Bone marrow aspirate smear. 40× objective, oil immersion — 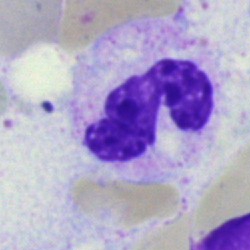 Impression → neutrophil (segmented).